Romanowsky-type stain; 400×400 px; peripheral blood film:
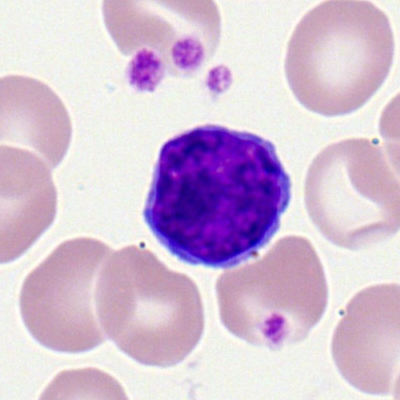 Morphology → typical lymphocyte.